Image size 250×250 · bone marrow smear — 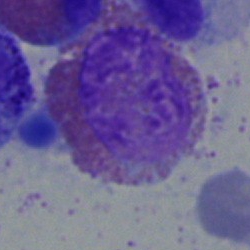 Specimen: bone marrow aspirate smear.
Cell type: eosinophil.
Lineage: myeloid.